Bone marrow aspirate smear:
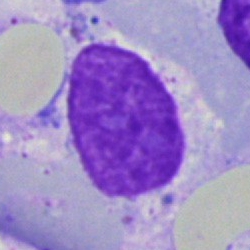 This is an artefact.